Brightfield, 40× oil-immersion objective · bone marrow aspirate smear: 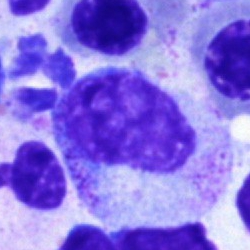 Specimen: bone marrow smear.
Cell: myelocyte.
Lineage: myeloid.